Bone marrow aspirate smear
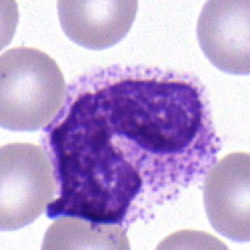This is a segmented neutrophil.